Bone marrow aspirate smear:
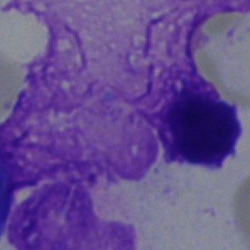

The cell shown is an artifact.